Bone marrow smear: 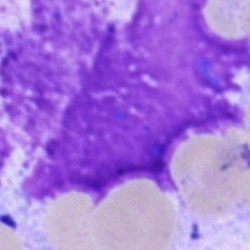
Q: What is shown here?
A: Artifact.